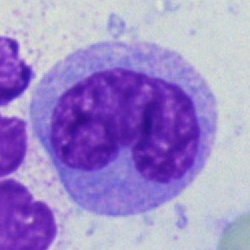

Impression → monocyte.